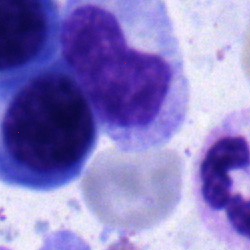

Q: What cell is this?
A: It is a metamyelocyte.